Bone marrow smear — 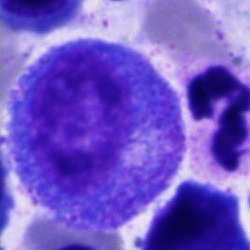Q: Identify the cell.
A: This is a promyelocyte.